Bone marrow smear · 250×250 px — 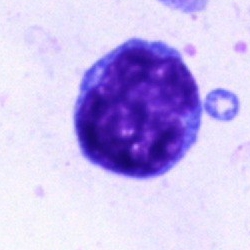

Impression — blast cell.